Peripheral blood smear
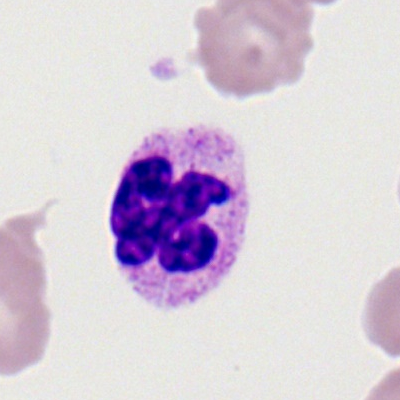
Impression → neutrophil (segmented).